250×250. Bone marrow aspirate smear: 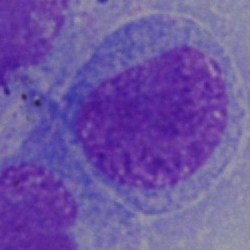 Morphology → blast.